Bone marrow smear — 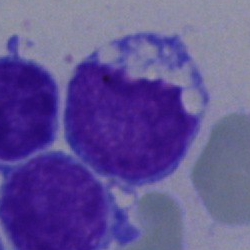
Morphology → lymphocyte.